May-Grünwald-Giemsa stain · bone marrow smear · 40× oil immersion: 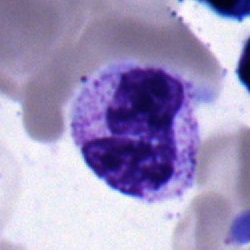Impression → segmented neutrophil.